Bone marrow smear — 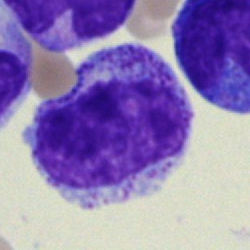

Cell type = myelocyte.